Bone marrow aspirate smear — 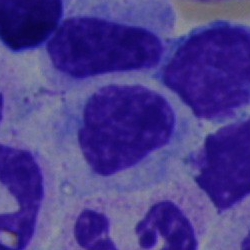 Q: Identify the cell.
A: This is a myelocyte.